Bone marrow aspirate smear · MGG-stained.
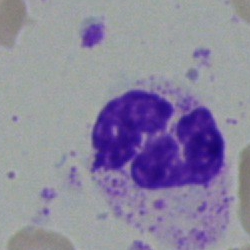

Cell at the center identified as a basophil.